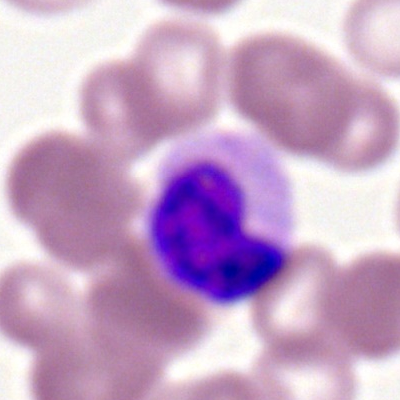 Cell type: neutrophil (segmented).